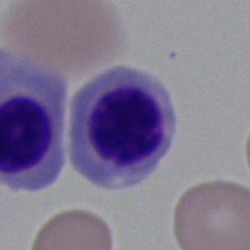

Q: What cell is this?
A: It is a nucleated red cell.